Single-cell crop. Bone marrow smear: 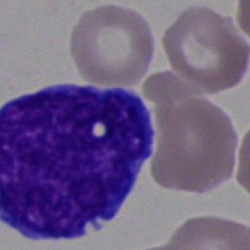

Q: What cell is this?
A: A blast.